Bone marrow aspirate smear:
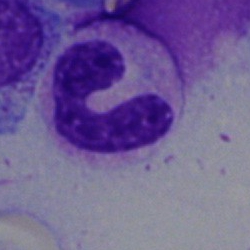Showing a stab cell.